Bone marrow smear:
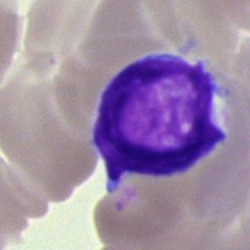 Impression → lymphocyte.